Bone marrow aspirate smear — 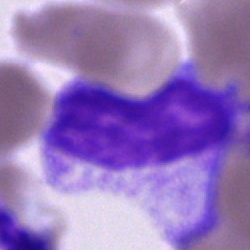

Cell type: metamyelocyte.